Bone marrow smear — 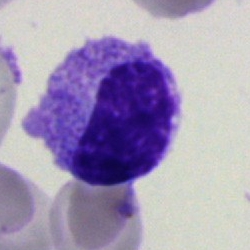Morphology → myelocyte.